Bone marrow aspirate smear — 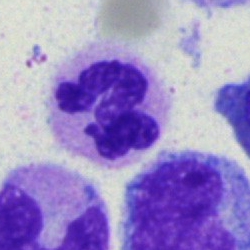Showing a polymorphonuclear neutrophil.